Bone marrow smear
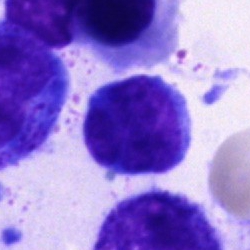 Morphology consistent with a lymphocyte.